Bone marrow aspirate smear; cropped around one cell:
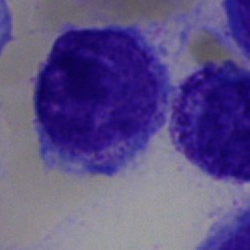
Specimen: bone marrow aspirate smear.
Classification: blast.